Cropped around one cell. Bone marrow aspirate smear — 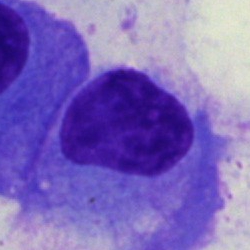Cell = plasma cell.